Bone marrow smear
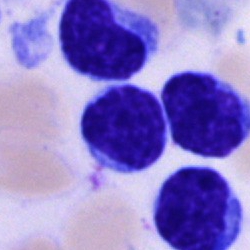

{"cell_type": "lymphocyte"}